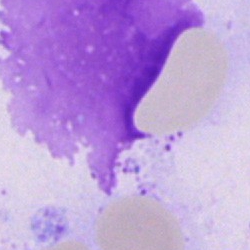
Cell type: artifact.